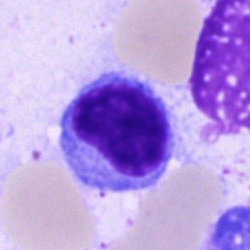

The cell shown is a lymphocyte.